Bone marrow aspirate smear
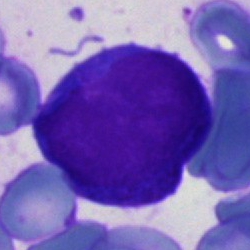Blast.